Bone marrow aspirate smear: 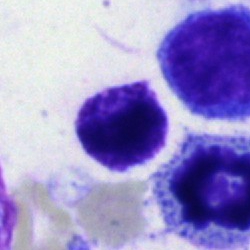 Cell = basophil.